Bone marrow smear — 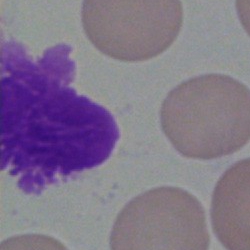Cell = artefact.